40× objective, oil immersion · 250×250 px · bone marrow smear:
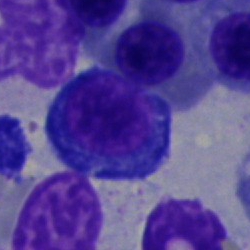

Morphology consistent with a normoblast.